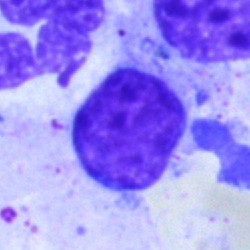

Cell at the center identified as a blast.